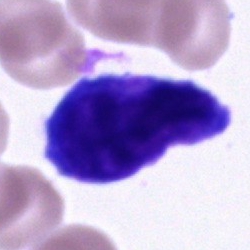

Showing an unidentifiable cell.